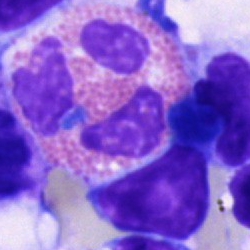Bone marrow smear showing an eosinophilic granulocyte.